Bone marrow smear.
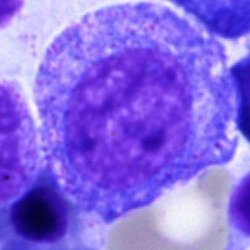 The cell shown is a progranulocyte.